Bone marrow aspirate smear; MGG-stained
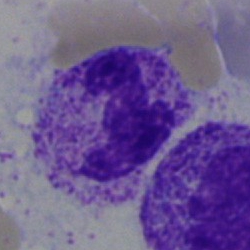 The cell is polymorphonuclear neutrophil.